Bone marrow aspirate smear. 250 by 250 pixels
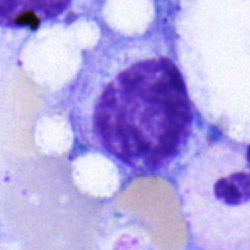Q: What cell is this?
A: It is a myelocyte.